Bone marrow aspirate smear
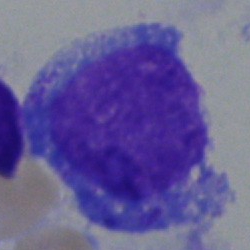 Morphological class = promyelocyte.